Brightfield, 40× oil-immersion objective · bone marrow aspirate smear.
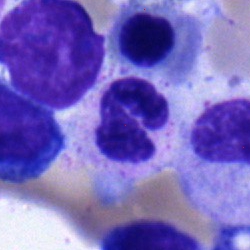
Morphology consistent with a neutrophil (segmented).